40× objective, oil immersion; bone marrow aspirate smear; 250 by 250 pixels.
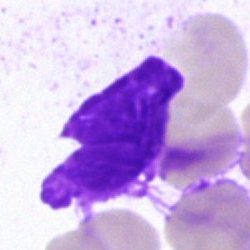

Classification = artifact.